Cell of interest centered in the field · bone marrow smear · 250×250.
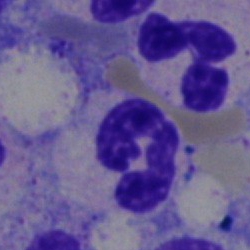
Cell at the center identified as a polymorphonuclear neutrophil.